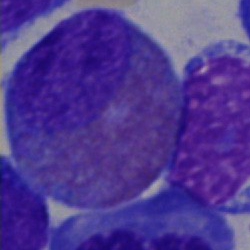
Cell type — eosinophil.